Brightfield microscopy, 40× oil immersion. Bone marrow smear. Single-cell crop:
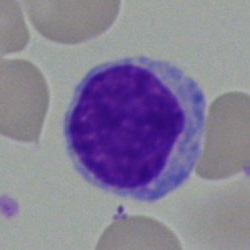
Lymphocyte.